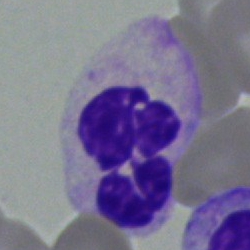

Specimen: bone marrow aspirate smear.
Morphological class: polymorphonuclear neutrophil.
Lineage: myeloid.